Bone marrow smear
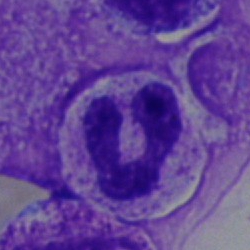 {"cell_type": "band neutrophil", "lineage": "myeloid"}